Bone marrow smear · 250 by 250 pixels: 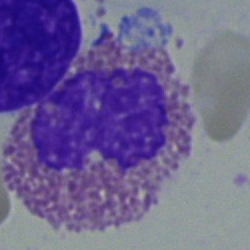 Morphology consistent with a basophil.